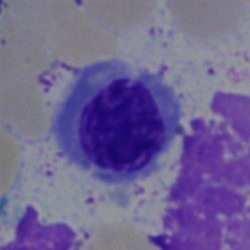 Bone marrow aspirate smear, cell at the center — nucleated red blood cell.